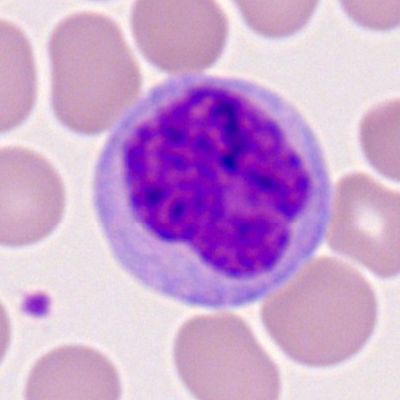 Cell — monocyte.